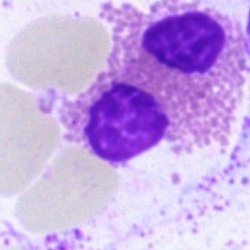Specimen: bone marrow aspirate smear.
Morphological class: eosinophilic granulocyte.
Lineage: myeloid.